400×400 · peripheral blood smear.
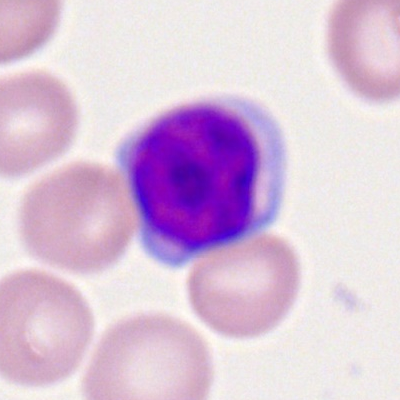 Morphology → typical lymphocyte.